Bone marrow aspirate smear. Brightfield microscopy, 40× oil immersion:
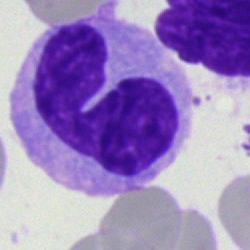

Classification = monocyte.